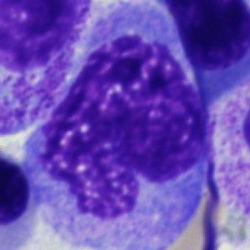Bone marrow aspirate smear, cell at the center — monocyte.